Brightfield, 40× oil-immersion objective; bone marrow smear; 250×250
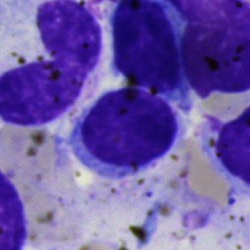 Q: Which cell type is shown here?
A: This is a lymphocyte.